MGG-stained. Field centered on one cell. Bone marrow smear:
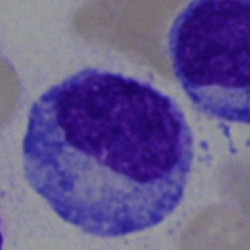
Morphological class: progranulocyte.